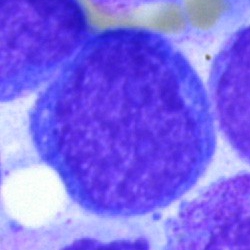Cell type: blast cell.